Bone marrow smear; cell of interest centered in the field.
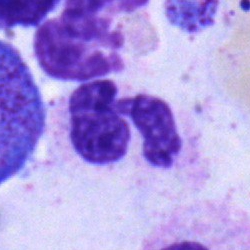

Neutrophil (segmented).